Image size 250×250 · bone marrow aspirate smear · Pappenheim-stained: 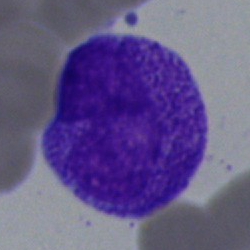 Cell type: progranulocyte.